May-Grünwald-Giemsa/Pappenheim stain; bone marrow smear; cell of interest centered in the field.
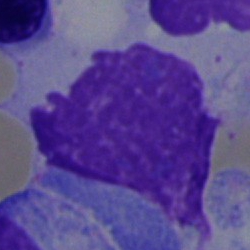
The cell type is artifact.